Bone marrow smear:
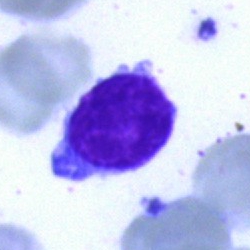Classification — lymphocyte.